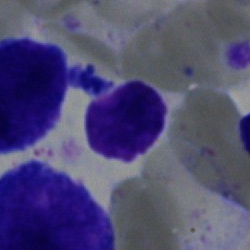
The cell shown is an artefact.